MGG-stained · bone marrow aspirate smear · cell of interest centered in the field — 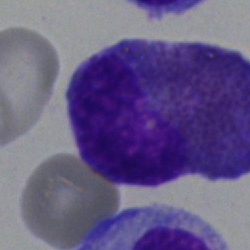

Showing an eosinophilic granulocyte.